Pappenheim-stained · bone marrow aspirate smear · cropped around one cell.
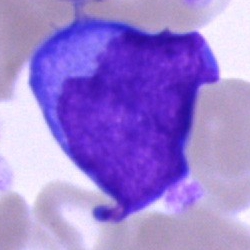 The classification is blast.